40× objective, oil immersion; bone marrow aspirate smear
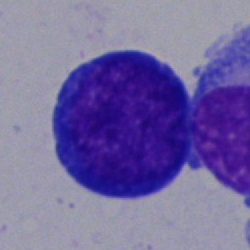Morphological class — blast cell.